Field centered on one cell; bone marrow smear:
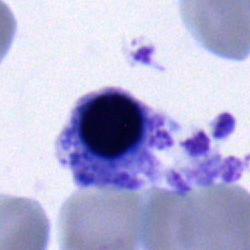
Specimen: bone marrow smear.
Morphological class: nucleated red blood cell.
Lineage: erythroid.